Peripheral blood film: 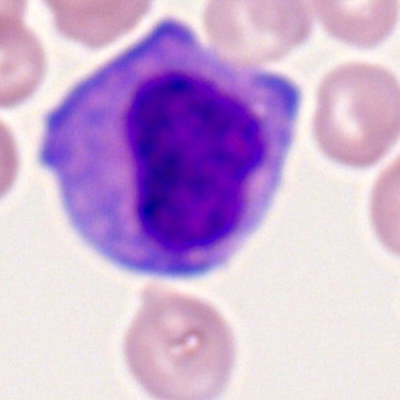 Morphology — myeloblast.